Bone marrow smear:
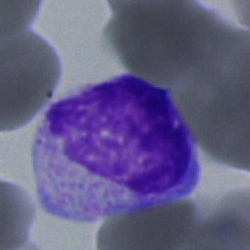

Morphology — myelocyte.